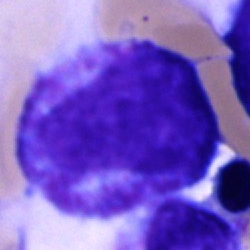
Morphological class = promyelocyte.